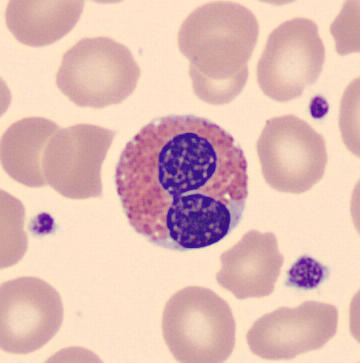

Eosinophilic granulocyte. Acquisition: Peripheral blood film.